Bone marrow smear: 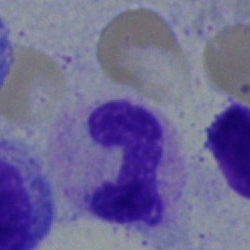

Q: What is shown here?
A: Stab cell.